Brightfield, 40× oil-immersion objective. Bone marrow smear. Field centered on one cell — 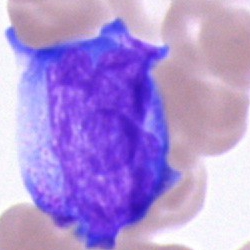

Unidentifiable cell.